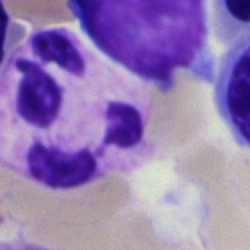 Single-cell crop from a bone marrow smear: neutrophil (segmented).